Bone marrow aspirate smear; 40× objective, oil immersion.
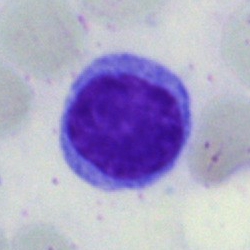 Classification = lymphocyte.